Bone marrow smear; Pappenheim-stained.
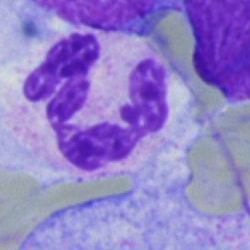

Specimen: bone marrow smear.
Cell type: segmented neutrophil.
Lineage: myeloid.